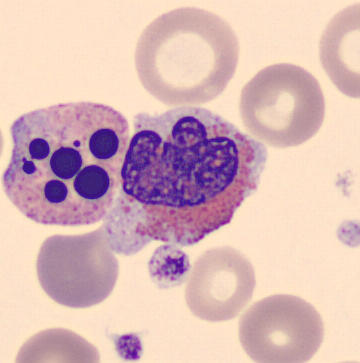

Peripheral blood smear.

Q: What type of cell is this?
A: This is an eosinophil.